Bone marrow aspirate smear
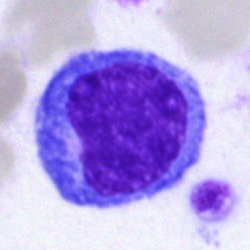
Cell type: monocyte.